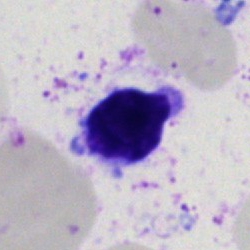
Q: What cell is this?
A: This is a lymphocyte.